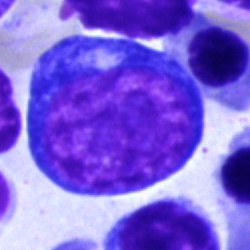Q: Which cell type is shown here?
A: It is a nucleated red cell.